Bone marrow aspirate smear
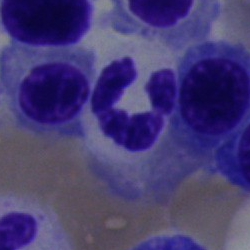Cell type — segmented neutrophil.